Bone marrow aspirate smear. Image size 250×250
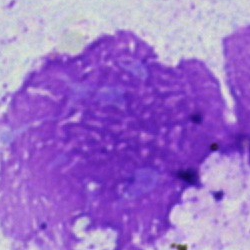Morphology consistent with an artefact.